Bone marrow aspirate smear — 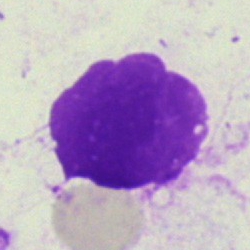
{"cell_type": "artefact"}